Bone marrow smear — 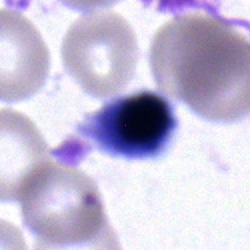
Classification: normoblast.